Bone marrow aspirate smear · cell of interest centered in the field.
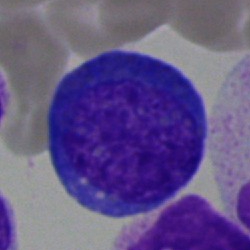Specimen: bone marrow aspirate smear.
Cell: normoblast.